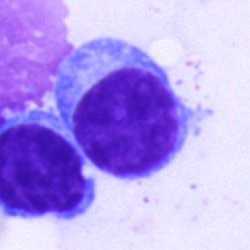
Q: Identify the cell.
A: Lymphocyte.